250 by 250 pixels; bone marrow smear — 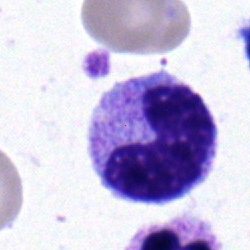

Q: Which cell type is shown here?
A: This is a stab cell.